Bone marrow smear.
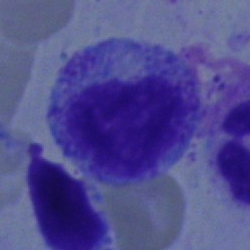

A myelocyte.